Bone marrow smear.
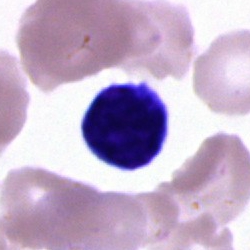
Specimen: bone marrow smear.
Classification: lymphocyte.